Field centered on one cell; bone marrow aspirate smear.
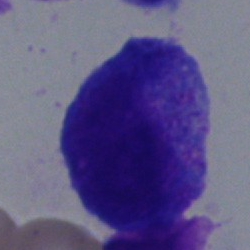

Q: What is the morphological classification of this cell?
A: A progranulocyte.